100× objective, oil immersion. Peripheral blood smear: 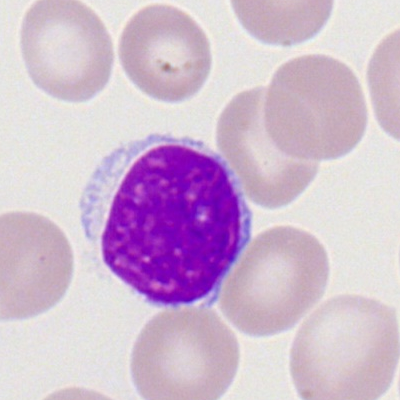 Specimen: peripheral blood film.
Cell: lymphocyte.